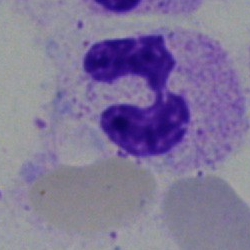 Q: What cell is this?
A: This is a segmented neutrophil.